Bone marrow aspirate smear · May-Grünwald-Giemsa/Pappenheim stain
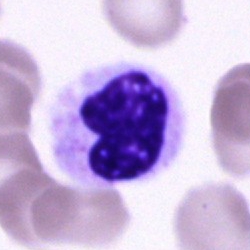 Neutrophil (segmented).